Bone marrow aspirate smear: 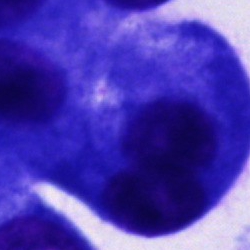Cell — cell not matching the other categories.